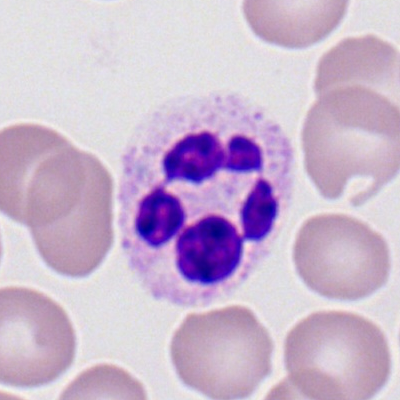Q: What is shown here?
A: Segmented neutrophil.